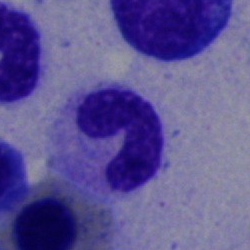 Q: What is the morphological classification of this cell?
A: Segmented neutrophil.